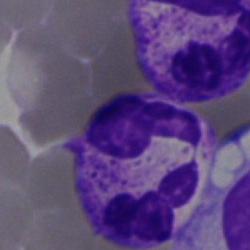 Impression → polymorphonuclear neutrophil.